Bone marrow aspirate smear: 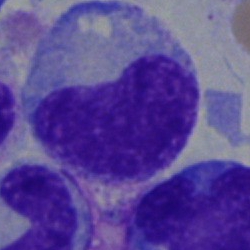

Cell — metamyelocyte.